Bone marrow smear.
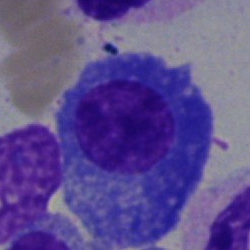Impression → plasmacyte.